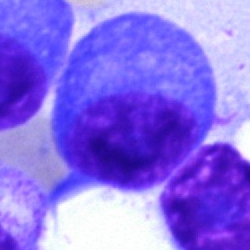 Bone marrow aspirate smear, cell at the center — plasmacyte.